Cropped around one cell. Bone marrow aspirate smear. 40× objective, oil immersion:
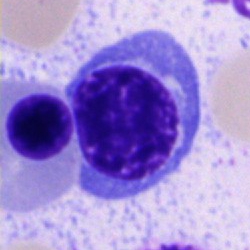

Cell type = normoblast.